Bone marrow smear
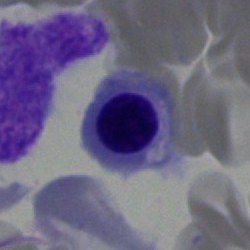Q: What is shown here?
A: Normoblast.